Bone marrow smear:
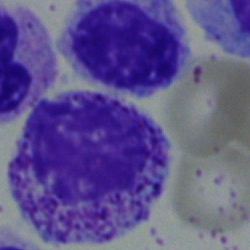This is a myelocyte.